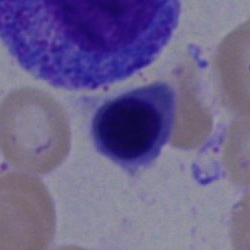 This is an erythroblast.